Bone marrow aspirate smear
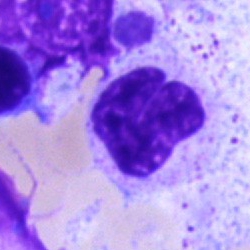

Specimen: bone marrow smear.
Cell type: artefact.